Bone marrow smear
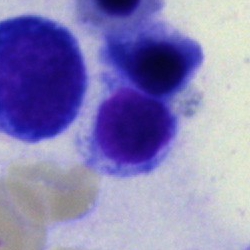

This is a lymphocyte.